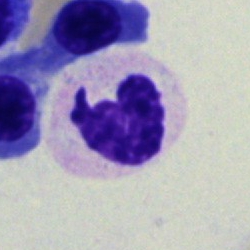Q: What cell is this?
A: A polymorphonuclear neutrophil.